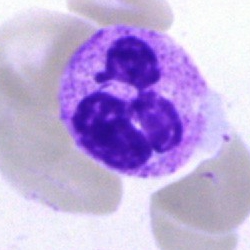Q: What is the morphological classification of this cell?
A: Neutrophil (segmented).